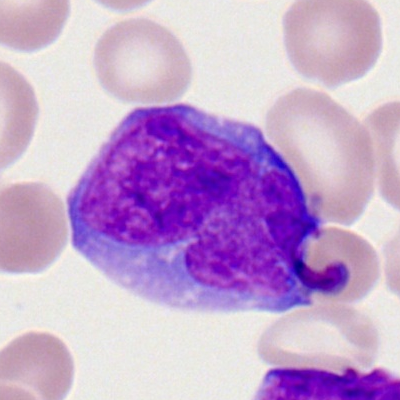 Specimen: peripheral blood film.
Cell type: myeloblast.
Lineage: myeloid.